Bone marrow aspirate smear:
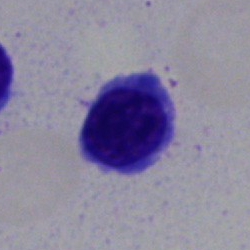
A lymphocyte.